Peripheral blood smear:
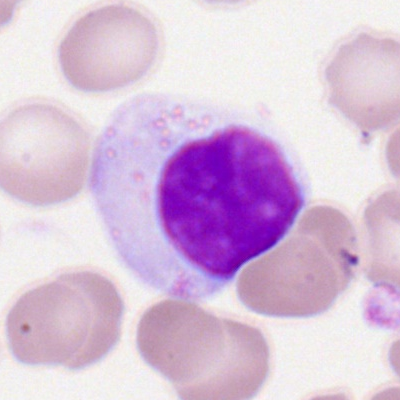

Specimen: peripheral blood smear.
Cell type: lymphocyte.